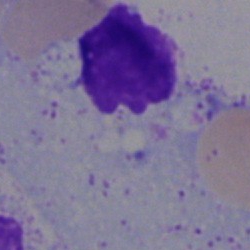 Bone marrow aspirate smear, cell at the center — artefact.